Bone marrow smear: 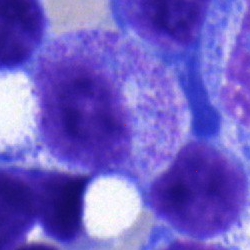
The cell shown is a myelocyte.